Bone marrow smear — 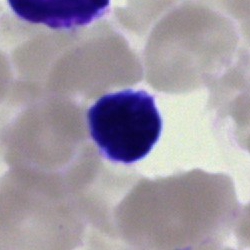 Cell type — lymphocyte.